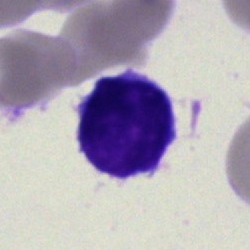A lymphocyte.